Bone marrow smear:
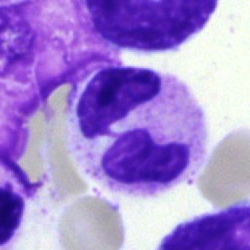Cell type = neutrophil (segmented).